Peripheral blood film. Field centered on one cell. 400 by 400 pixels.
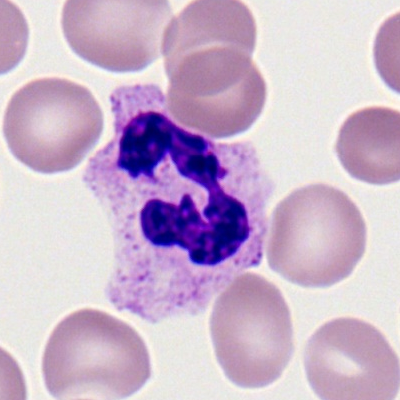
Cell type: neutrophil (segmented).